Bone marrow aspirate smear
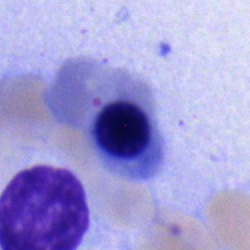Showing a normoblast.